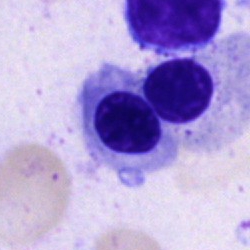 Impression — normoblast.